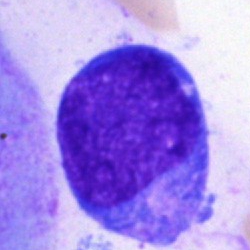
The cell type is blast.